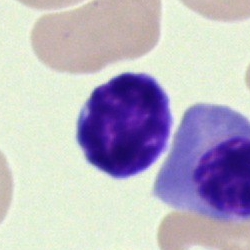
Cell = lymphocyte.